Bone marrow aspirate smear:
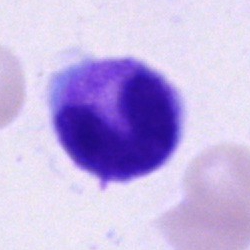 Cell = band neutrophil.